Peripheral blood smear
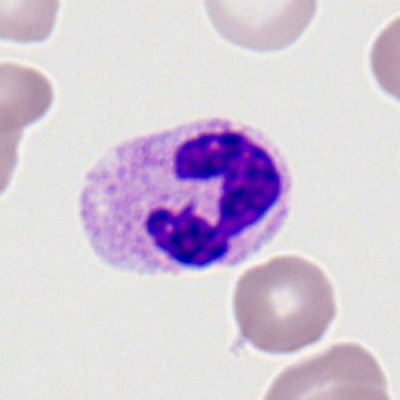 Impression → neutrophil (segmented).